Bone marrow smear.
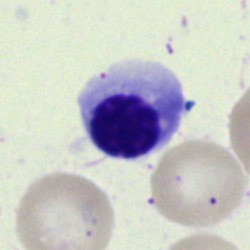 A normoblast.